Bone marrow aspirate smear.
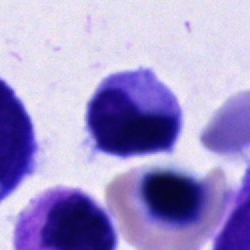

An unidentifiable cell.